Bone marrow smear; 40× oil immersion; 250×250 — 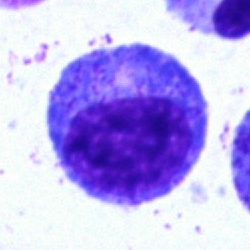The cell shown is a promyelocyte.